Image size 250×250; bone marrow smear:
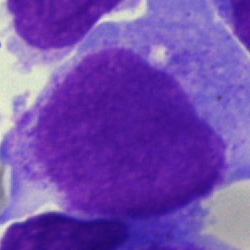Q: What type of cell is this?
A: It is a blast cell.